Bone marrow smear: 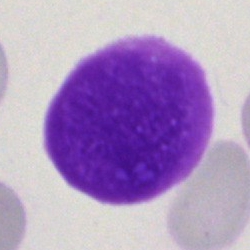

Specimen: bone marrow aspirate smear.
Morphological class: artifact.